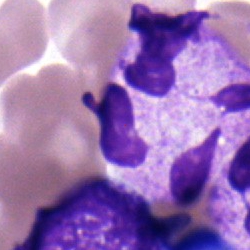
Morphology → polymorphonuclear neutrophil.